Bone marrow smear. Cropped around one cell: 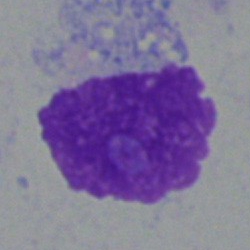 Showing an artefact.